Bone marrow aspirate smear — 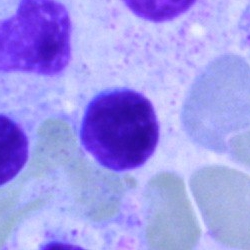
Classification — artefact.